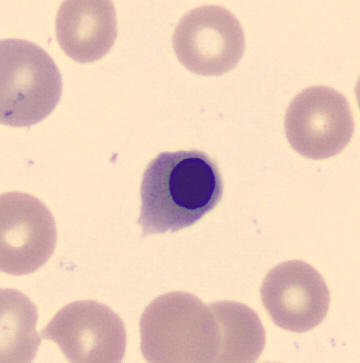
Morphological class: nucleated red cell. Peripheral blood film. Automated cell imaging (CellaVision DM96).